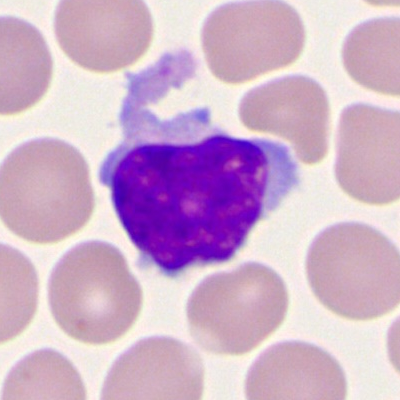
Showing a lymphocyte.